Brightfield microscopy, 40× oil immersion. Bone marrow aspirate smear.
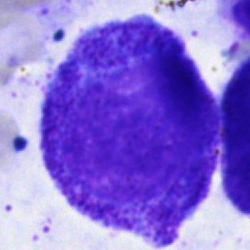Q: What type of cell is this?
A: This is a progranulocyte.